Bone marrow aspirate smear.
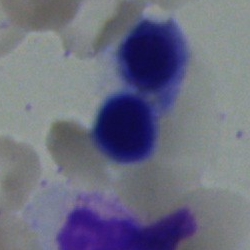{"cell_type": "erythroblast", "lineage": "erythroid"}